Brightfield, 100× oil-immersion objective; Romanowsky-type stain; peripheral blood smear — 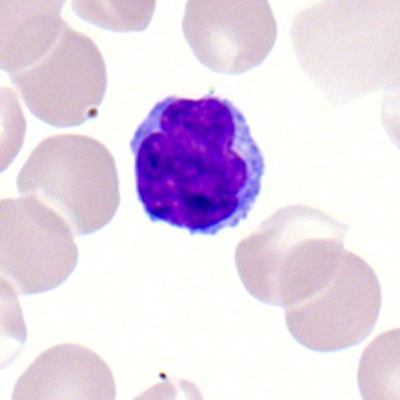 Morphology → lymphocyte.